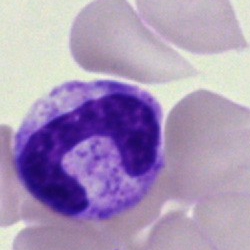Band neutrophil.